Bone marrow aspirate smear: 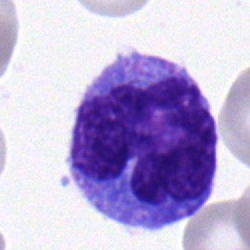 This is a monocyte.